Bone marrow aspirate smear. Cropped around one cell. May-Grünwald-Giemsa stain: 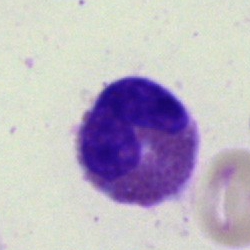
Specimen: bone marrow aspirate smear.
Cell: eosinophil.
Lineage: myeloid.